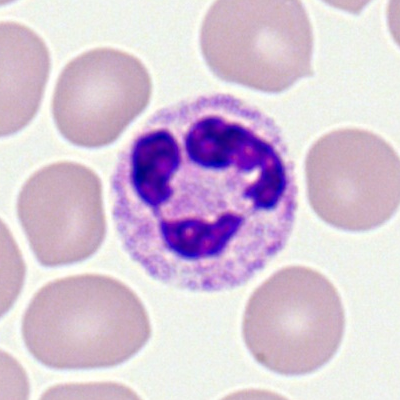 Classification = polymorphonuclear neutrophil.